Bone marrow aspirate smear — 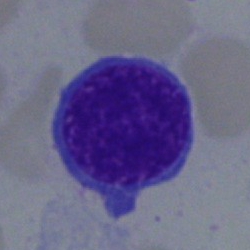

The classification is nucleated red cell.